Bone marrow aspirate smear · MGG-stained:
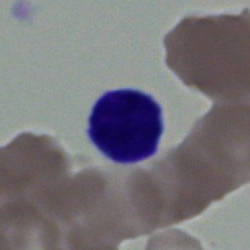Showing a lymphocyte.